Bone marrow smear · MGG-stained · 250×250 px.
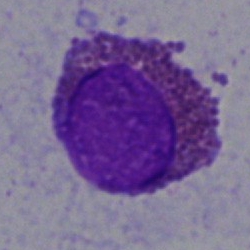 Cell at the center identified as an eosinophil.